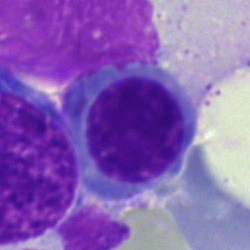 Impression → nucleated red blood cell.